Bone marrow smear:
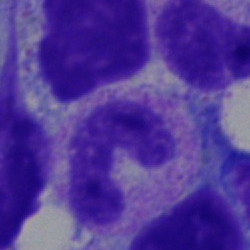{"cell_type": "neutrophil (segmented)"}